Bone marrow aspirate smear
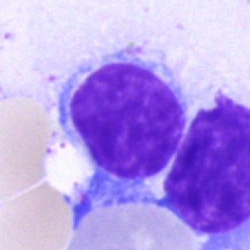

Q: What cell is this?
A: It is a lymphocyte.